Bone marrow aspirate smear: 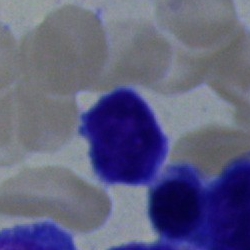

Cell — lymphocyte.